Bone marrow smear. 250 by 250 pixels. Brightfield microscopy, 40× oil immersion.
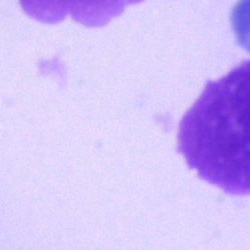 Specimen: bone marrow aspirate smear.
Classification: artefact.